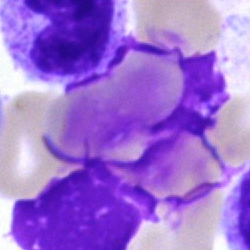
Q: What is shown here?
A: Artefact.